Peripheral blood film:
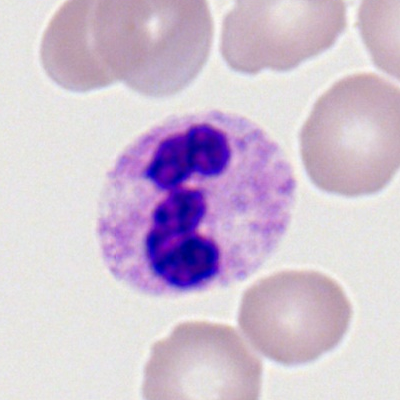
Morphology → neutrophil (segmented).